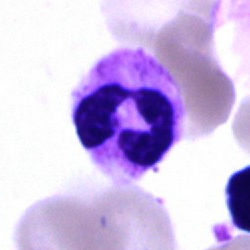

Q: Identify the cell.
A: A neutrophil (segmented).